Bone marrow smear — 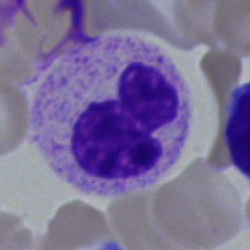 Morphological class: segmented neutrophil.